Bone marrow aspirate smear · May-Grünwald-Giemsa stain: 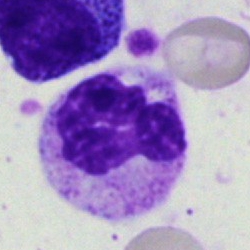Cell at the center identified as a neutrophil (segmented).